Bone marrow smear:
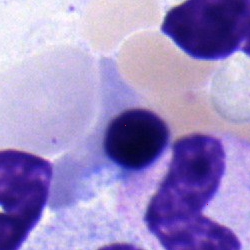

Cell: nucleated red cell.